Cropped around one cell; May-Grünwald-Giemsa stain; bone marrow aspirate smear:
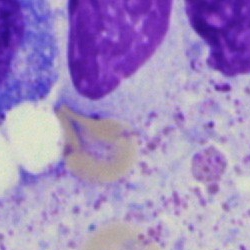

Cell = artefact.